Peripheral blood smear — 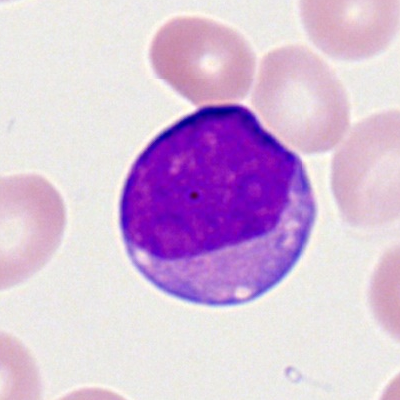Q: What is shown here?
A: It is a myeloblast.